Single-cell crop; bone marrow smear — 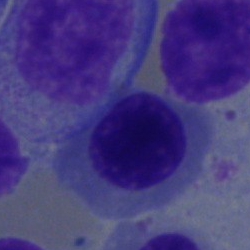 The morphological class is erythroblast.